Bone marrow smear
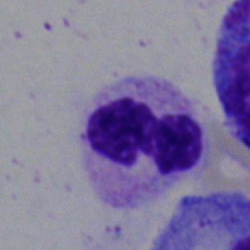
This is a neutrophil (segmented).